Bone marrow smear · 250 by 250 pixels · brightfield, 40× oil-immersion objective.
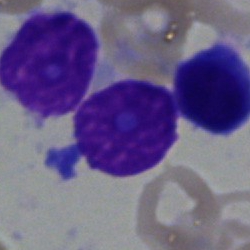Q: What is shown here?
A: It is a lymphocyte.